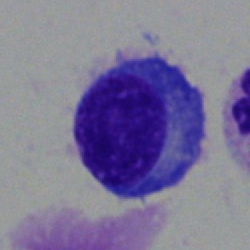
Classification: plasmacyte.